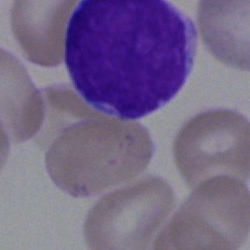Morphological class: blast.